Bone marrow smear: 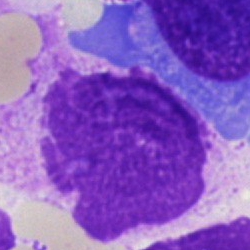

This is an artifact.